Bone marrow aspirate smear.
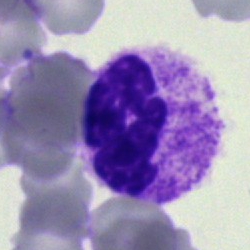 Neutrophil (segmented).